Bone marrow aspirate smear.
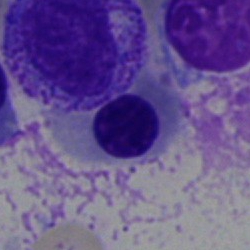Q: What type of cell is this?
A: Nucleated red blood cell.